Peripheral blood film
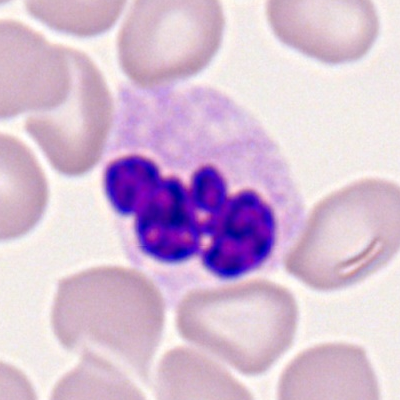Cell: neutrophil (segmented).